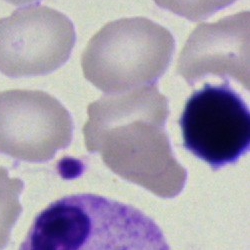 Morphology — lymphocyte.